Bone marrow smear. 250×250: 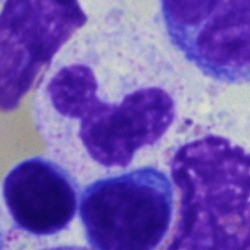
Showing a segmented neutrophil.